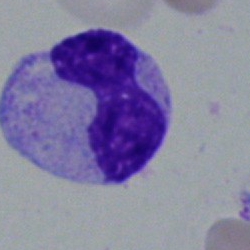
Cell type: band neutrophil.